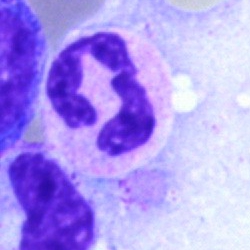
Specimen: bone marrow smear.
Classification: segmented neutrophil.
Lineage: myeloid.